Bone marrow smear; brightfield microscopy, 40× oil immersion — 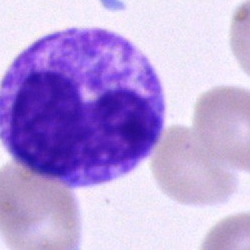 This is a metamyelocyte.